100× objective, oil immersion; peripheral blood smear:
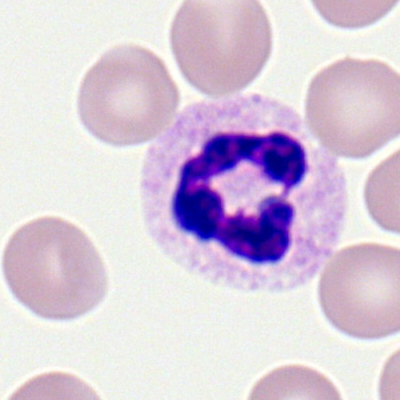Morphological class — segmented neutrophil.